Pappenheim-stained; bone marrow aspirate smear — 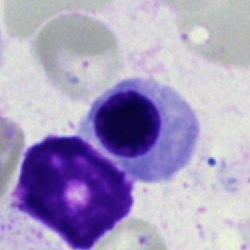

Morphology consistent with a nucleated red blood cell.